Bone marrow smear · Pappenheim-stained:
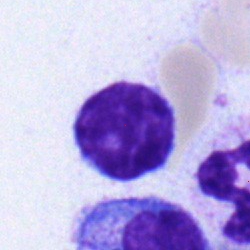

Morphology → lymphocyte.